Bone marrow smear — 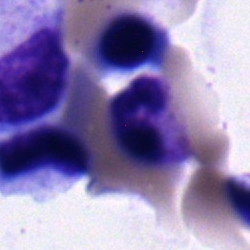
Q: What cell is this?
A: It is a polymorphonuclear neutrophil.